Bone marrow aspirate smear:
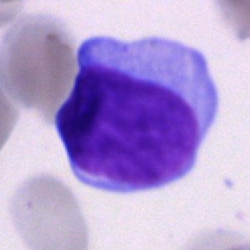
Cell — blast.